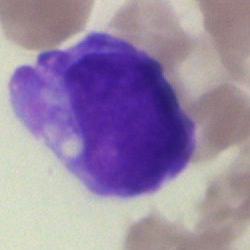
Q: What type of cell is this?
A: Blast.